250 by 250 pixels; May-Grünwald-Giemsa/Pappenheim stain; bone marrow aspirate smear:
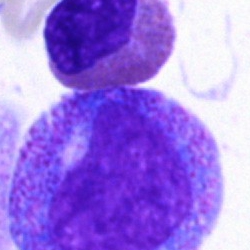 Q: What is the morphological classification of this cell?
A: It is a progranulocyte.